Bone marrow aspirate smear: 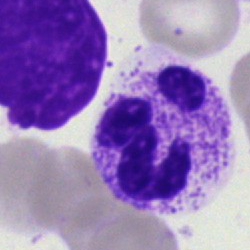Morphological class — polymorphonuclear neutrophil.